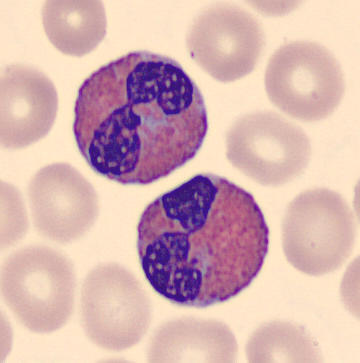 Cell type — eosinophilic granulocyte.

Acquisition: Peripheral blood smear; 360×363 px; field centered on one cell.